Bone marrow smear; cell of interest centered in the field — 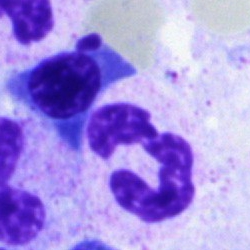The cell type is neutrophil (segmented).